Pappenheim-stained · bone marrow smear — 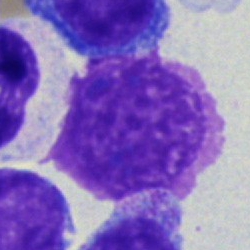Q: What is shown here?
A: Artifact.